250×250 px · bone marrow smear · field centered on one cell:
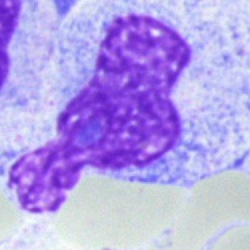 Artefact.